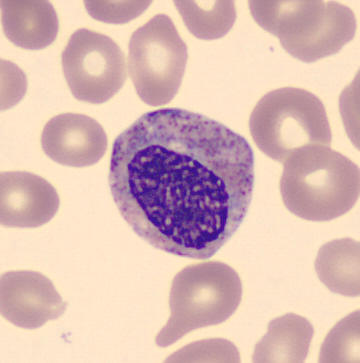
Classification: myelocyte.